Bone marrow aspirate smear: 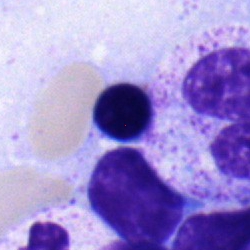
Showing a nucleated red cell.